Peripheral blood film · M8 digital microscope (Precipoint), 100× oil immersion · 400×400 px — 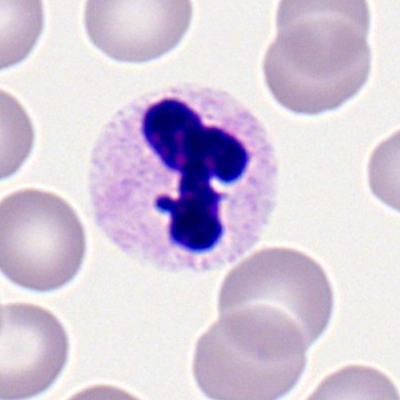 Morphology consistent with a polymorphonuclear neutrophil.